Bone marrow smear — 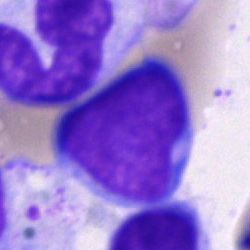The morphological class is blast.